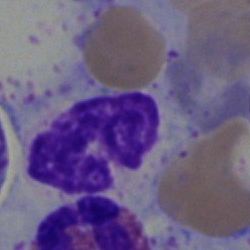Specimen: bone marrow aspirate smear.
Cell type: segmented neutrophil.